Bone marrow aspirate smear
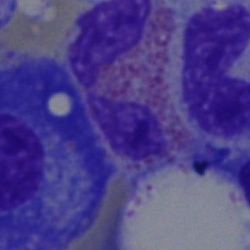 Showing an eosinophilic granulocyte.